Bone marrow smear — 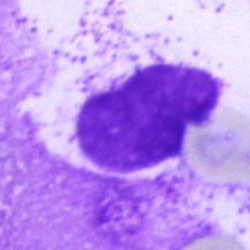Classification — artefact.